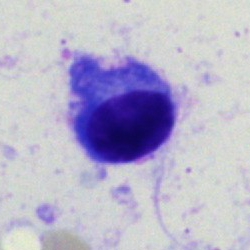 Impression → plasmacyte.